Bone marrow smear: 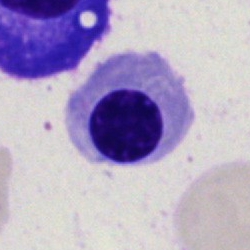Showing a normoblast.